Bone marrow aspirate smear
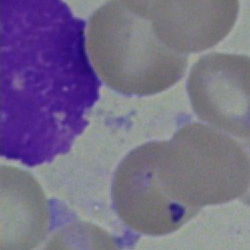 Morphological class — artifact.